Bone marrow aspirate smear · brightfield, 40× oil-immersion objective
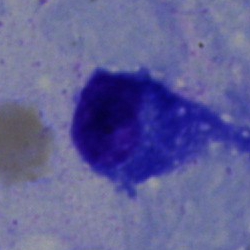 Cell type: plasmacyte.